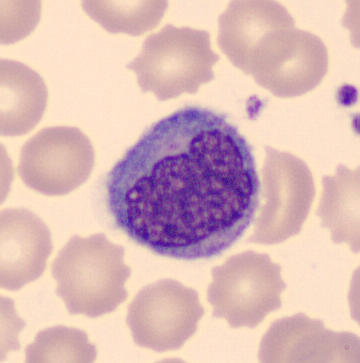

Morphology consistent with a monocyte.